40× oil immersion. Bone marrow smear
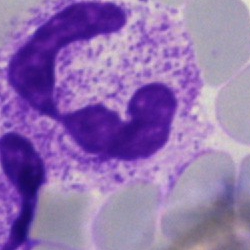 Morphology consistent with a segmented neutrophil.